Bone marrow aspirate smear. Pappenheim-stained.
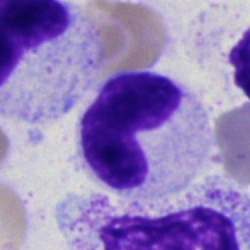

Morphology consistent with a stab cell.